Bone marrow smear: 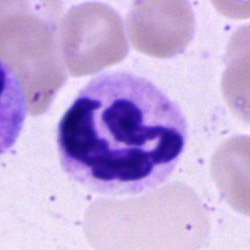Morphological class: polymorphonuclear neutrophil.